Bone marrow smear
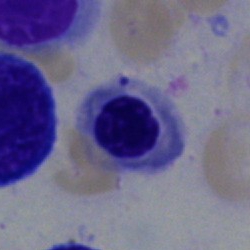 Classification — nucleated red cell.